May-Grünwald-Giemsa/Pappenheim stain. Single-cell crop. Bone marrow smear
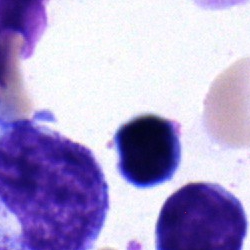Specimen: bone marrow aspirate smear.
Morphological class: lymphocyte.
Lineage: lymphoid.